Bone marrow aspirate smear: 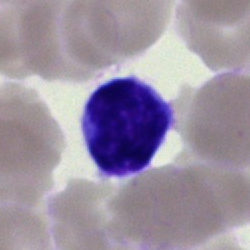
Cell type: lymphocyte.